Bone marrow smear
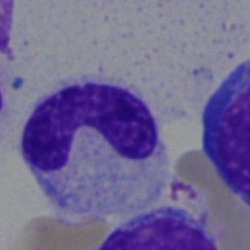 Showing a stab cell.